Brightfield microscopy, 40× oil immersion. Bone marrow aspirate smear. Pappenheim-stained — 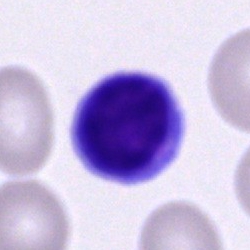 Lymphocyte.